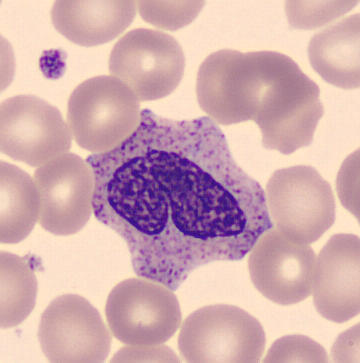
Showing a metamyelocyte.

Image: Peripheral blood smear.